Bone marrow smear.
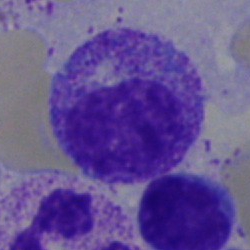

A myelocyte.